Bone marrow aspirate smear:
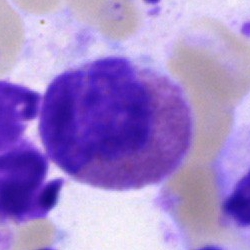

Morphological class = eosinophil.